May-Grünwald-Giemsa stain. Bone marrow aspirate smear
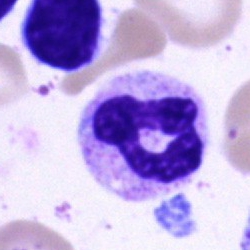 {"cell_type": "segmented neutrophil", "lineage": "myeloid"}